Field centered on one cell · bone marrow smear.
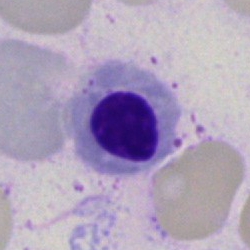

{"cell_type": "nucleated red cell", "lineage": "erythroid"}